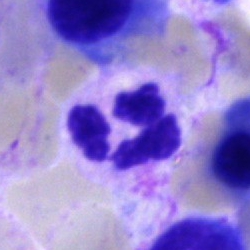 Classification: neutrophil (segmented).